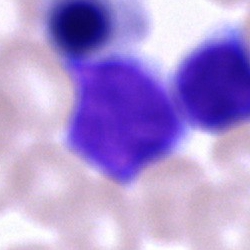

Q: What is shown here?
A: This is an artefact.